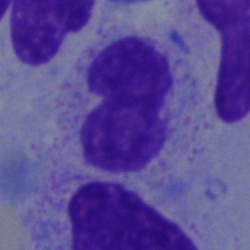Impression — artefact.